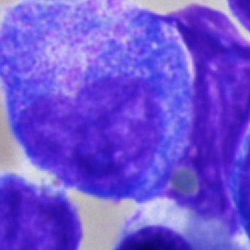 Impression → promyelocyte.